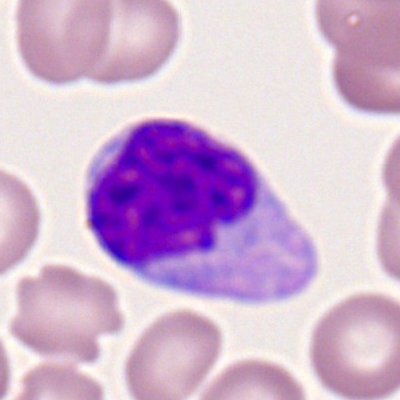

Q: What is the morphological classification of this cell?
A: A monocyte.